May-Grünwald-Giemsa/Pappenheim stain · bone marrow aspirate smear: 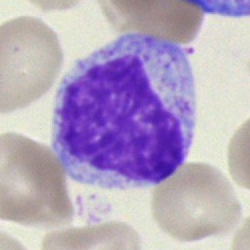 Showing a myelocyte.